Bone marrow smear; Pappenheim-stained.
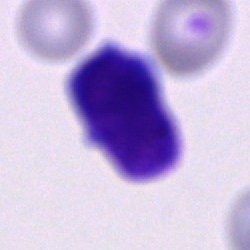

Q: What cell is this?
A: This is a blast cell.